Bone marrow smear
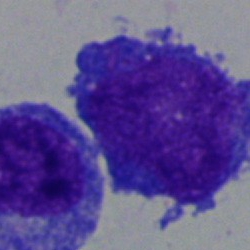

Showing a blast.